250×250 · bone marrow aspirate smear:
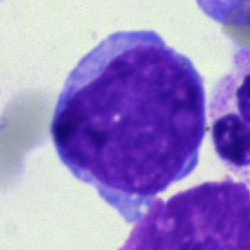Q: Which cell type is shown here?
A: This is a blast.